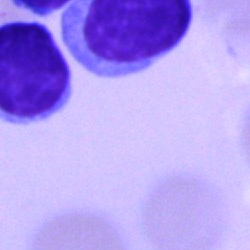Morphology consistent with a lymphocyte.